Cropped around one cell. Bone marrow aspirate smear:
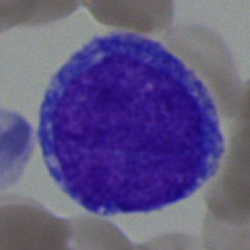

Cell type = blast cell.